Bone marrow aspirate smear. May-Grünwald-Giemsa/Pappenheim stain.
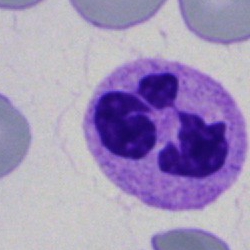 Polymorphonuclear neutrophil.